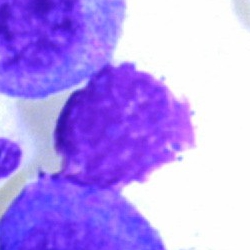
The morphological class is artifact.